Field centered on one cell; bone marrow smear; 250 by 250 pixels
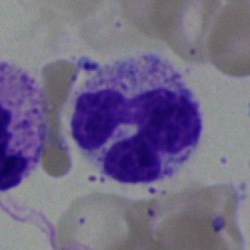 Q: What type of cell is this?
A: It is a segmented neutrophil.